Bone marrow aspirate smear
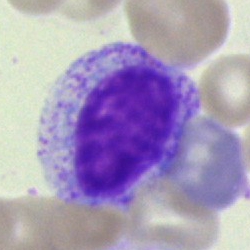

Specimen: bone marrow aspirate smear.
Morphological class: myelocyte.
Lineage: myeloid.